Bone marrow smear:
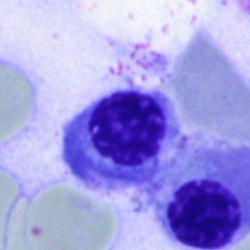Morphology consistent with an erythroblast.